Bone marrow aspirate smear:
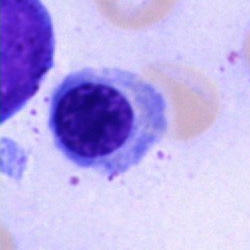
Specimen: bone marrow smear.
Morphological class: nucleated red blood cell.
Lineage: erythroid.